Bone marrow aspirate smear: 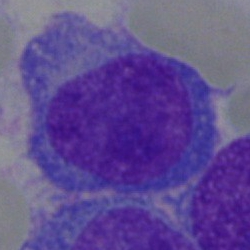This is a plasma cell.